May-Grünwald-Giemsa stain · bone marrow aspirate smear · 250×250 px.
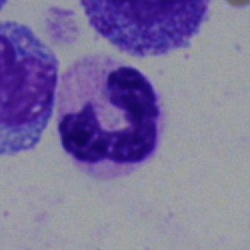 Showing a polymorphonuclear neutrophil.